Bone marrow smear. 250×250:
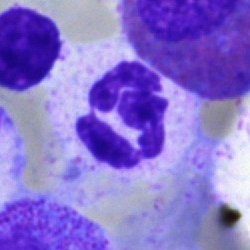 Cell at the center identified as a segmented neutrophil.